Bone marrow aspirate smear:
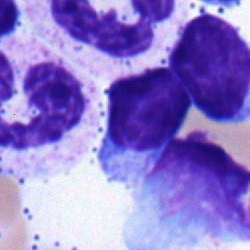Lymphocyte.